Peripheral blood film.
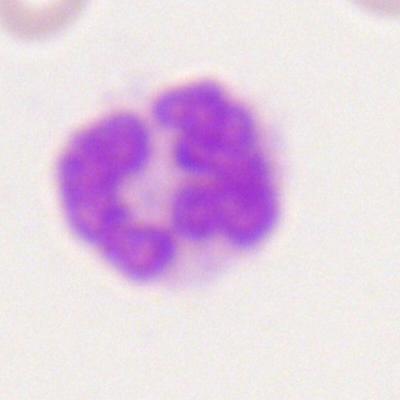Q: Identify the cell.
A: A neutrophil (segmented).